Bone marrow smear · 40× objective, oil immersion:
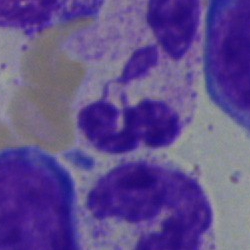
{"cell_type": "polymorphonuclear neutrophil", "lineage": "myeloid"}